Bone marrow aspirate smear — 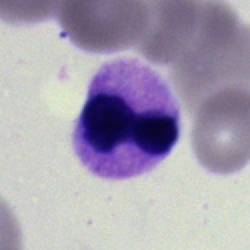
Cell at the center identified as a neutrophil (segmented).